Bone marrow aspirate smear — 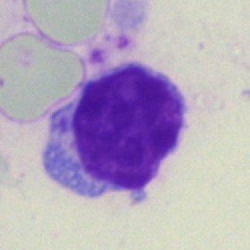
Cell = lymphocyte.